Bone marrow smear; field centered on one cell — 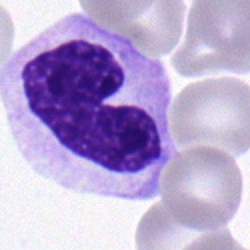
Impression → metamyelocyte.